Single-cell crop · bone marrow aspirate smear
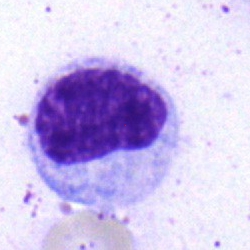

A metamyelocyte.